250×250. Bone marrow aspirate smear:
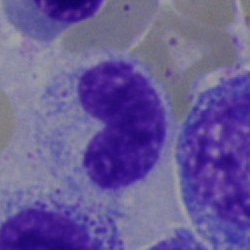
Q: What is shown here?
A: A stab cell.